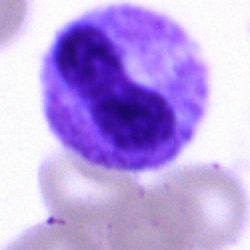 Morphology consistent with a stab cell.